Bone marrow aspirate smear: 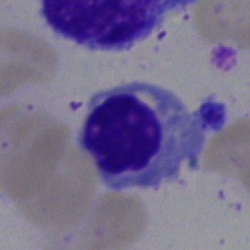 Q: Identify the cell.
A: A nucleated red cell.